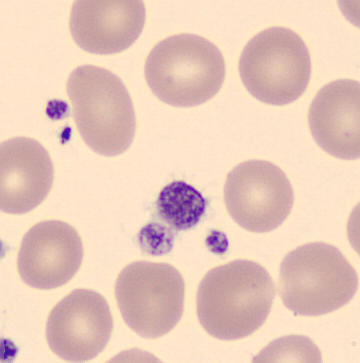Peripheral blood smear. 360×363. Automated cell imaging (CellaVision DM96).
Cell type: platelet.